40× objective, oil immersion; bone marrow aspirate smear — 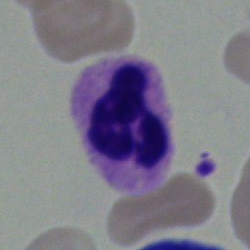

Impression → segmented neutrophil.